MGG-stained · bone marrow aspirate smear: 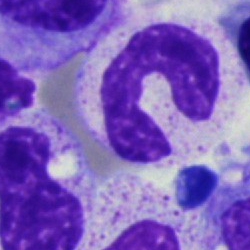
Cell at the center identified as a band neutrophil.